Bone marrow smear — 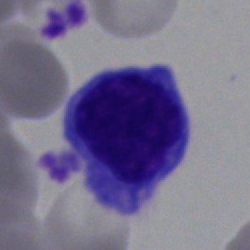
Showing a lymphocyte.